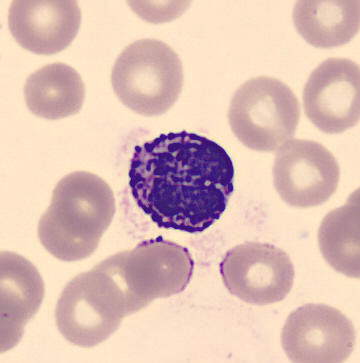
Preparation: Peripheral blood smear.
Showing a basophil.